Bone marrow aspirate smear.
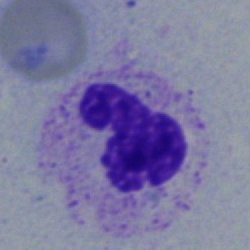 The cell type is polymorphonuclear neutrophil.